Bone marrow aspirate smear: 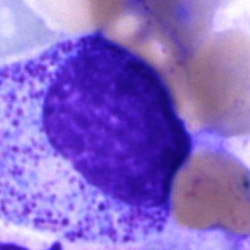
Cell = progranulocyte.